Bone marrow smear
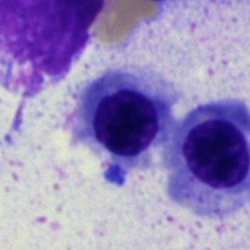 Nucleated red blood cell.